Bone marrow aspirate smear:
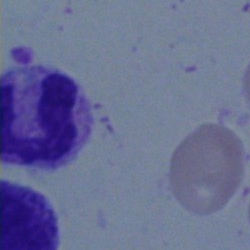
A polymorphonuclear neutrophil.